Bone marrow aspirate smear.
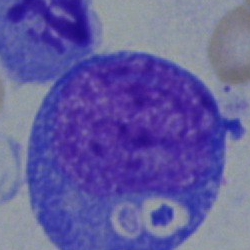 This is a blast cell.